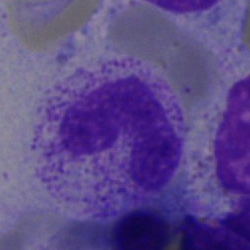

Morphology — neutrophil (segmented).